Bone marrow smear.
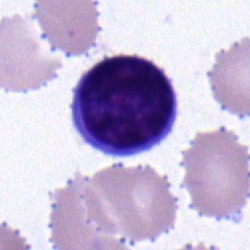

Classification: blast.